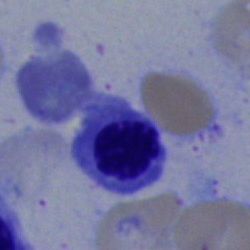 Morphological class — normoblast.